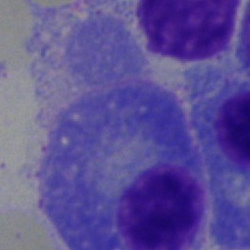
The classification is plasma cell.